Bone marrow aspirate smear.
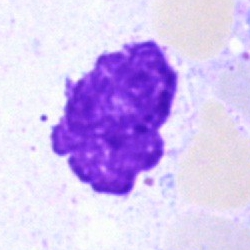
Impression — artefact.